Bone marrow smear. Image size 250×250. MGG-stained — 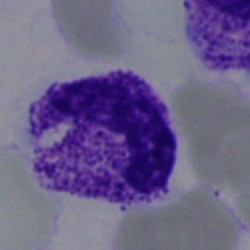
Specimen: bone marrow aspirate smear.
Morphological class: neutrophil (segmented).